Peripheral blood smear. 400×400. Cropped around one cell: 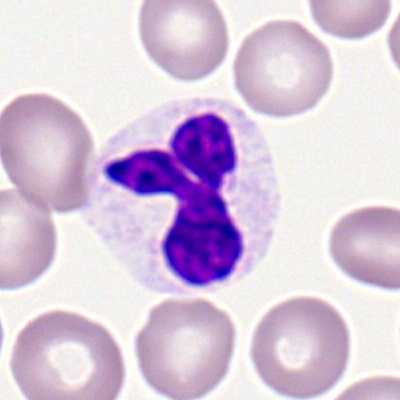

The cell shown is a neutrophil (segmented).